Bone marrow smear; 40× objective, oil immersion
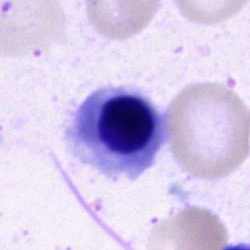
Specimen: bone marrow smear.
Classification: normoblast.
Lineage: erythroid.